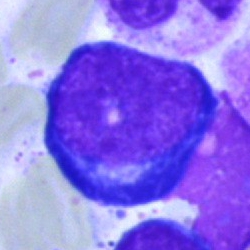Impression — pronormoblast.